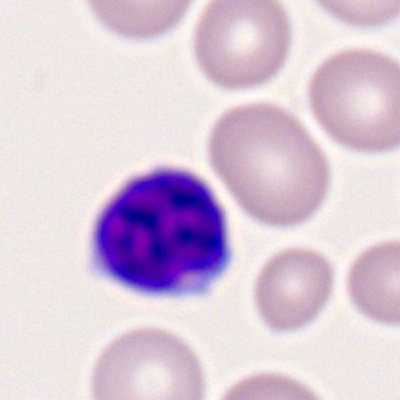
Cell: typical lymphocyte.